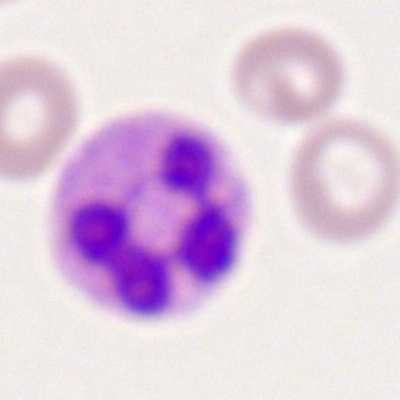
Polymorphonuclear neutrophil.